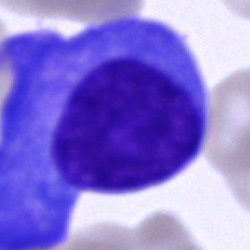

Q: Which cell type is shown here?
A: A plasma cell.